Bone marrow aspirate smear: 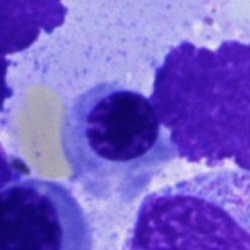
A normoblast.